Bone marrow aspirate smear.
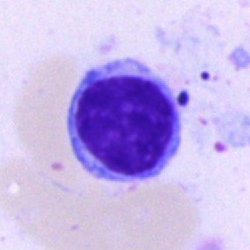

Morphology → lymphocyte.